Bone marrow smear; brightfield microscopy, 40× oil immersion.
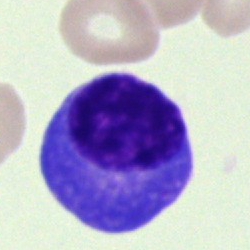

Cell = plasmacyte.